Bone marrow smear — 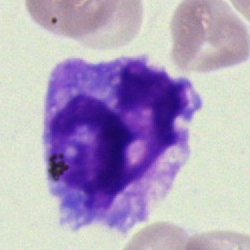

Specimen: bone marrow smear.
Cell type: monocyte.
Lineage: myeloid.